Bone marrow smear. Field centered on one cell: 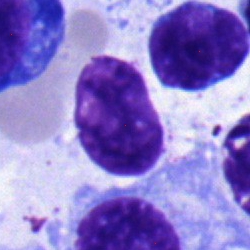{"cell_type": "lymphocyte", "lineage": "lymphoid"}